Bone marrow smear. 40× oil immersion. 250 by 250 pixels — 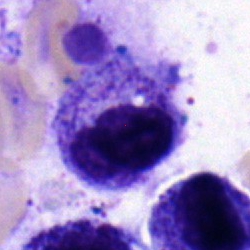 Morphology consistent with a myelocyte.